Bone marrow smear — 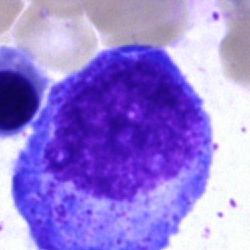
Morphological class — promyelocyte.